Bone marrow aspirate smear:
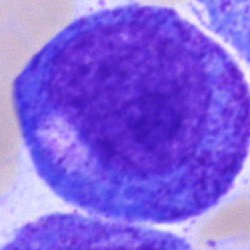 The cell is promyelocyte.